Peripheral blood smear — 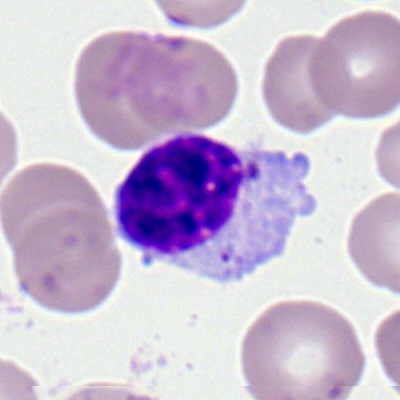 {"cell_type": "lymphocyte"}